Bone marrow smear
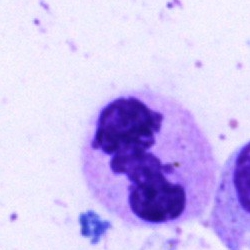Morphology → segmented neutrophil.